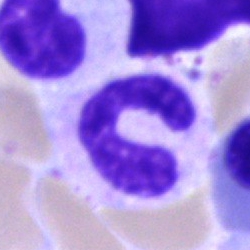
Stab cell.